Bone marrow aspirate smear. 250×250. Brightfield microscopy, 40× oil immersion:
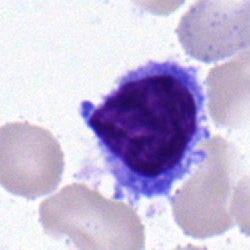

The classification is lymphocyte.